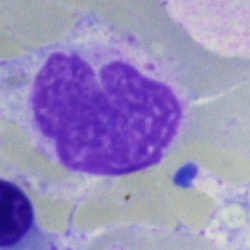 Q: What is shown here?
A: This is an artifact.